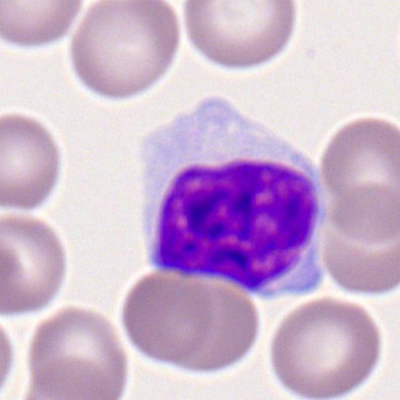
{"cell_type": "typical lymphocyte", "lineage": "lymphoid"}